Bone marrow aspirate smear.
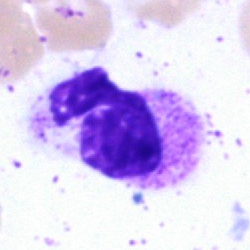

Cell type: neutrophil (segmented).